250 by 250 pixels; single-cell crop; bone marrow aspirate smear: 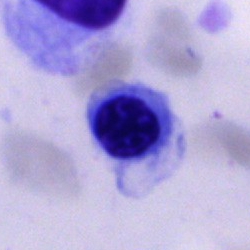Q: What is the morphological classification of this cell?
A: It is a nucleated red blood cell.